Bone marrow aspirate smear
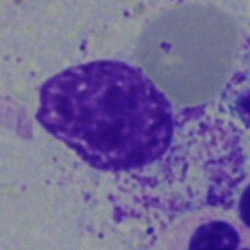Q: Which cell type is shown here?
A: A myelocyte.